Pappenheim-stained; bone marrow aspirate smear
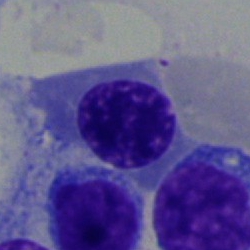

A nucleated red cell.